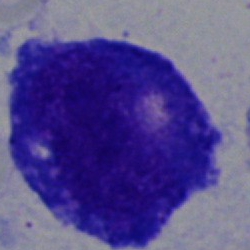

A blast on a bone marrow smear.